Bone marrow aspirate smear · 40× objective, oil immersion
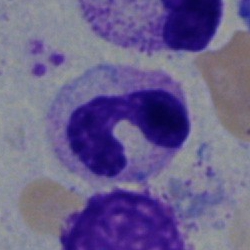
Specimen: bone marrow smear.
Cell: band neutrophil.
Lineage: myeloid.